Bone marrow smear:
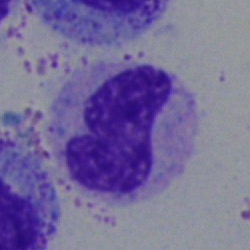
Specimen: bone marrow smear.
Cell: stab cell.
Lineage: myeloid.